100× oil immersion. Peripheral blood film. Single-cell crop:
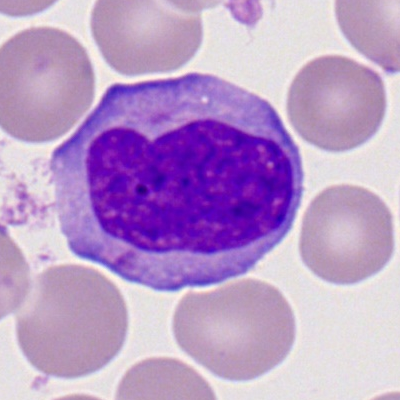
Q: What cell is this?
A: A monocyte.